Bone marrow aspirate smear:
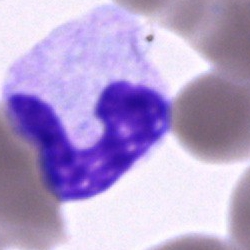

Segmented neutrophil.